Bone marrow smear · May-Grünwald-Giemsa stain · single-cell crop.
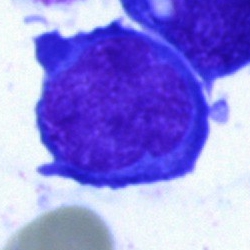 A blast cell.